Bone marrow smear; May-Grünwald-Giemsa/Pappenheim stain:
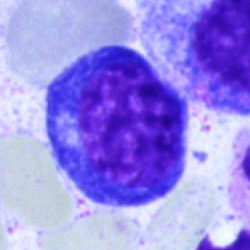

Specimen: bone marrow aspirate smear.
Cell: nucleated red cell.